Bone marrow aspirate smear: 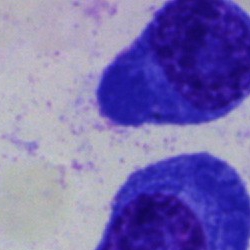

Showing a plasma cell.